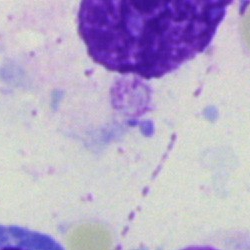Showing an artifact.